Cell of interest centered in the field. Bone marrow smear — 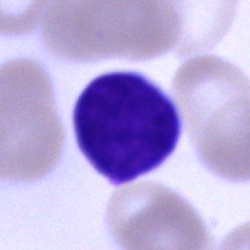Morphology — unidentifiable cell.